Field centered on one cell; peripheral blood film: 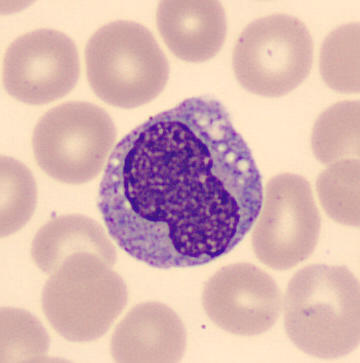

Morphological class — monocyte.